Bone marrow smear · May-Grünwald-Giemsa stain: 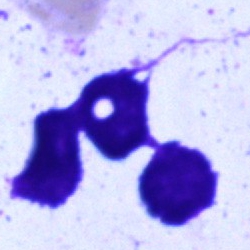 An artifact.